Bone marrow smear:
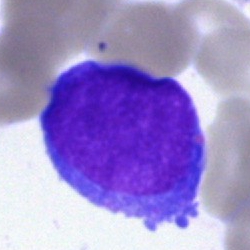
Q: What cell is this?
A: Blast.